May-Grünwald-Giemsa stain; bone marrow smear; cell of interest centered in the field: 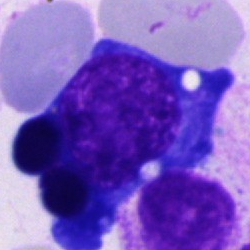

Erythroblast.